Bone marrow smear.
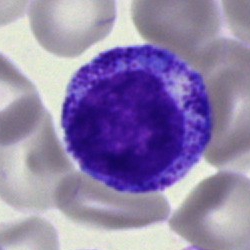
Q: Identify the cell.
A: A myelocyte.